Cropped around one cell. Bone marrow aspirate smear:
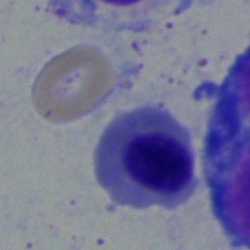

{"cell_type": "normoblast", "lineage": "erythroid"}